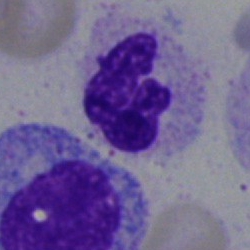
Q: What is shown here?
A: This is a neutrophil (segmented).